Bone marrow smear
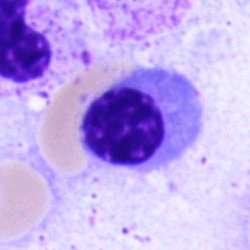This is a nucleated red blood cell.